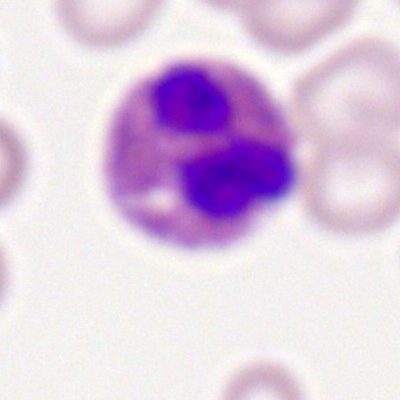 An eosinophilic granulocyte.